250 by 250 pixels; bone marrow aspirate smear
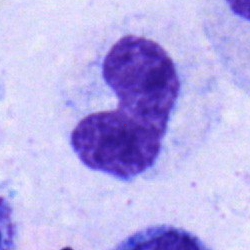 Cell type = neutrophil (band).